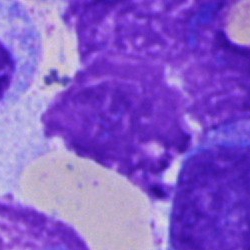Q: What is shown here?
A: Artifact.